May-Grünwald-Giemsa stain; bone marrow smear; cropped around one cell — 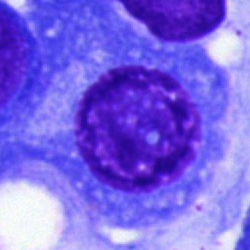

Impression — plasma cell.